250×250; Pappenheim-stained; bone marrow smear:
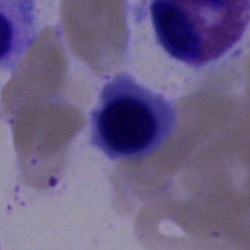
Specimen: bone marrow aspirate smear.
Cell: erythroblast.